Pappenheim-stained; bone marrow smear: 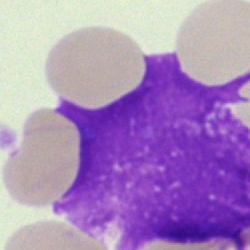Classification — artifact.